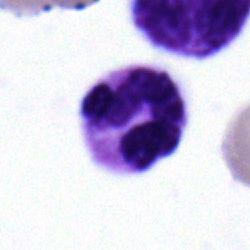{"cell_type": "neutrophil (band)", "lineage": "myeloid"}